250 by 250 pixels · bone marrow aspirate smear.
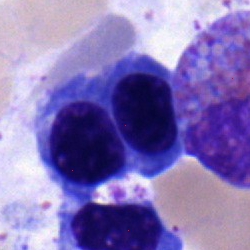{"cell_type": "nucleated red cell", "lineage": "erythroid"}